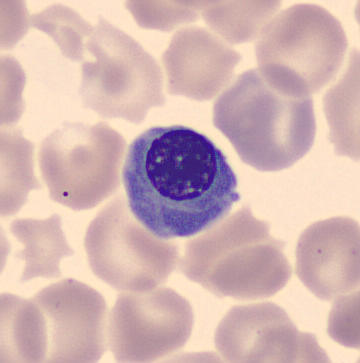

Identified as a normoblast.